Bone marrow smear — 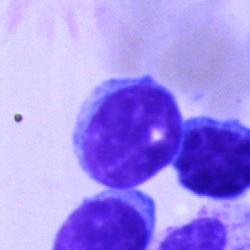
Cell at the center identified as a lymphocyte.